Bone marrow aspirate smear:
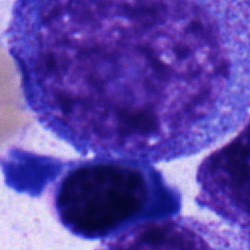

Morphology consistent with a progranulocyte.